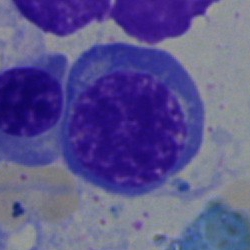Cell = normoblast.